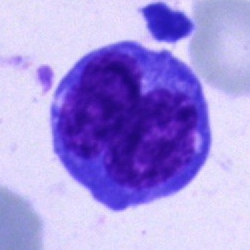

Morphology consistent with a blast cell.